Bone marrow smear — 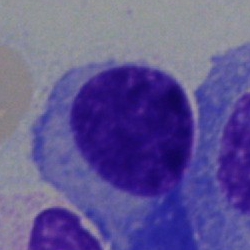

A plasma cell.